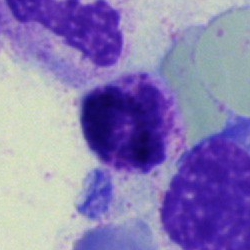

Single-cell crop from a bone marrow smear: basophil.